Bone marrow smear:
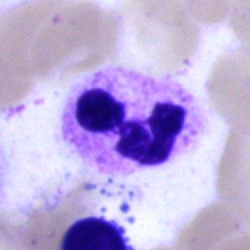
Cell at the center identified as a neutrophil (segmented).